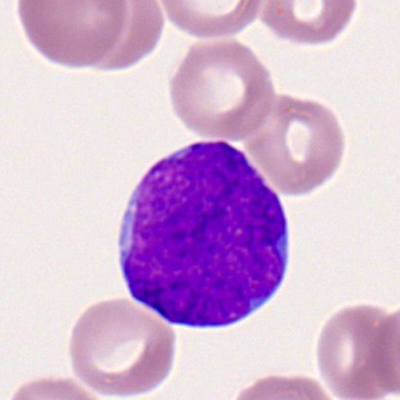
Specimen: peripheral blood smear.
Cell: myeloblast.
Lineage: myeloid.